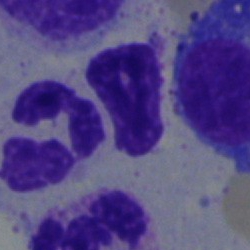Impression — segmented neutrophil.